Peripheral blood smear; Romanowsky-stained.
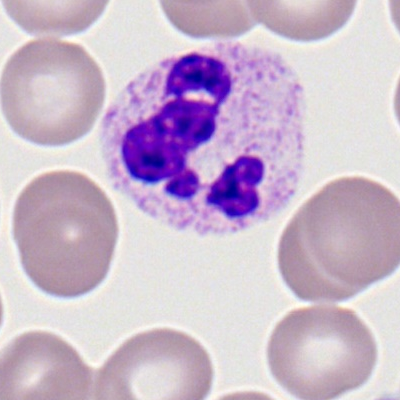
Cell type = polymorphonuclear neutrophil.